Bone marrow smear. 40× objective, oil immersion:
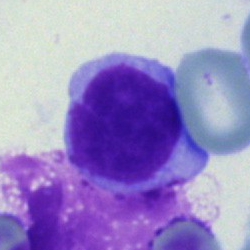{"cell_type": "lymphocyte"}